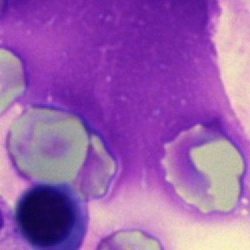

Cell: artefact.